Peripheral blood smear · Romanowsky stain.
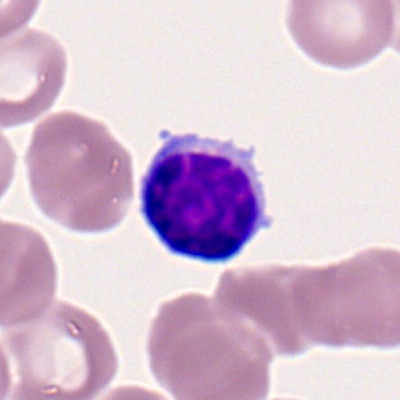
A lymphocyte.